Bone marrow aspirate smear; field centered on one cell.
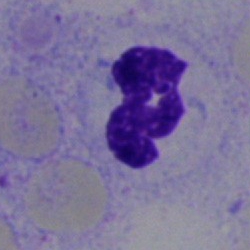 Neutrophil (segmented).